Bone marrow aspirate smear
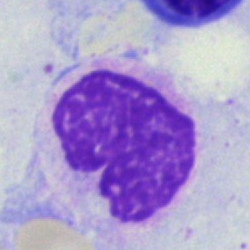Specimen: bone marrow aspirate smear.
Cell type: artifact.